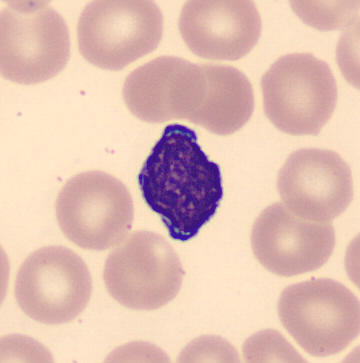Morphology → lymphocyte.
Preparation: Peripheral blood film. Field centered on one cell. CellaVision DM96.